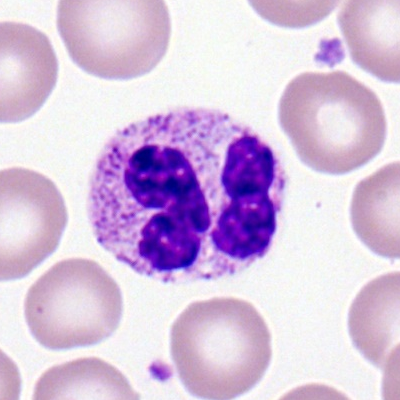A neutrophil (segmented).